Brightfield microscopy, 40× oil immersion · bone marrow aspirate smear
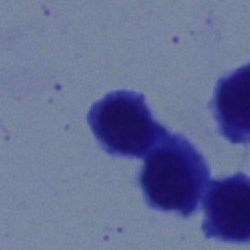

Erythroblast.